Bone marrow smear:
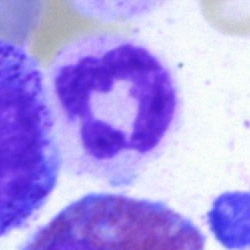 Morphology consistent with a neutrophil (segmented).